Bone marrow aspirate smear; Pappenheim-stained — 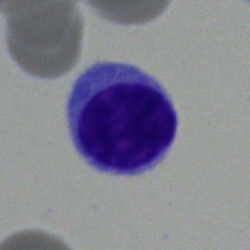

{"cell_type": "lymphocyte"}